250 by 250 pixels; brightfield, 40× oil-immersion objective; bone marrow smear.
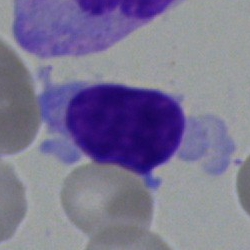Q: Identify the cell.
A: Lymphocyte.